Bone marrow smear.
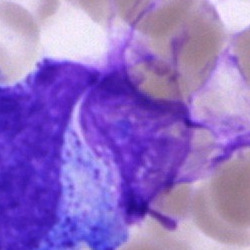 Q: What is shown here?
A: This is an artefact.